Bone marrow aspirate smear.
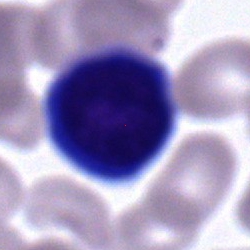
Impression → lymphocyte.